Romanowsky-type stain. Peripheral blood smear. 100× oil immersion — 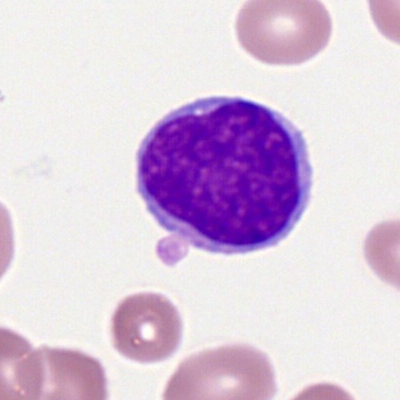Specimen: peripheral blood film.
Classification: myeloblast.
Lineage: myeloid.